Bone marrow aspirate smear: 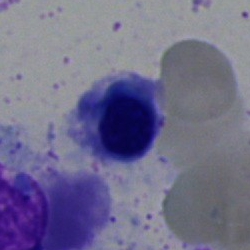
Showing a nucleated red cell.